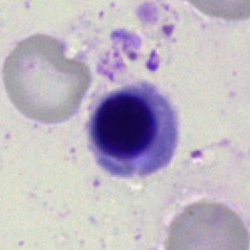Bone marrow smear showing an erythroblast.